Bone marrow aspirate smear:
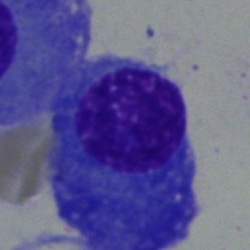Showing a plasmacyte.